Bone marrow smear: 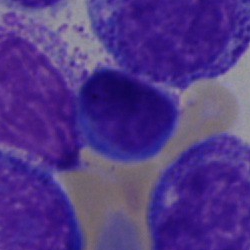 Specimen: bone marrow smear.
Morphological class: lymphocyte.